Bone marrow aspirate smear — 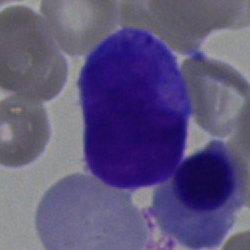

Q: Which cell type is shown here?
A: It is a blast.